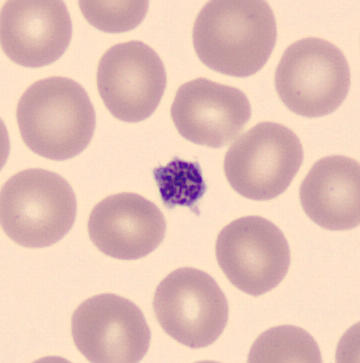

The morphological class is platelet (thrombocyte). Image: Peripheral blood film.